Bone marrow aspirate smear: 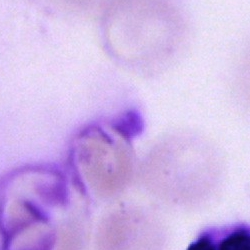
Q: What is shown here?
A: It is an artefact.